Single-cell crop. Bone marrow aspirate smear — 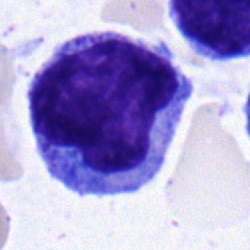 Q: What is shown here?
A: A monocyte.